Bone marrow aspirate smear · 250×250 — 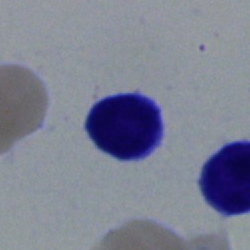
Morphology consistent with a lymphocyte.